Bone marrow smear: 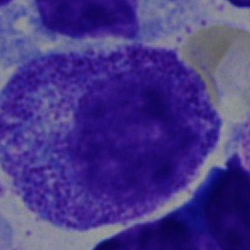

Cell at the center identified as a progranulocyte.